Bone marrow smear. May-Grünwald-Giemsa stain. Brightfield microscopy, 40× oil immersion — 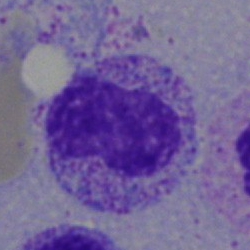 Metamyelocyte.